Bone marrow aspirate smear; 40× objective, oil immersion.
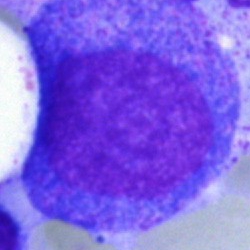
Classification = progranulocyte.